Bone marrow smear.
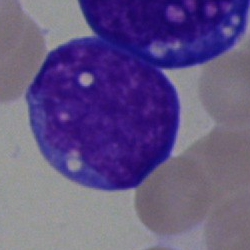

Showing a blast.